100× oil immersion · 400×400 · peripheral blood film — 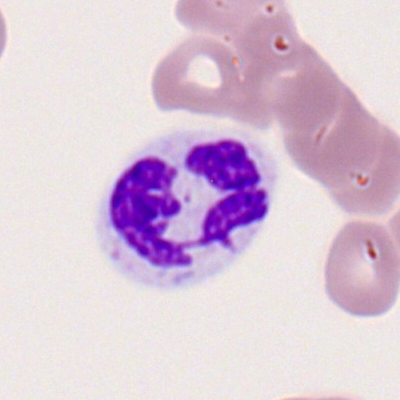
Impression — segmented neutrophil.